Bone marrow aspirate smear
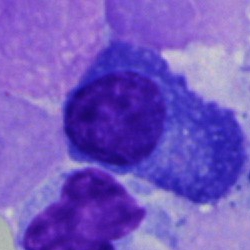 Q: What cell is this?
A: Plasmacyte.